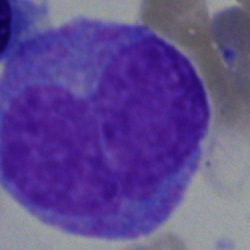 Cell type — progranulocyte.